MGG stain · peripheral blood film · CellaVision DM96.
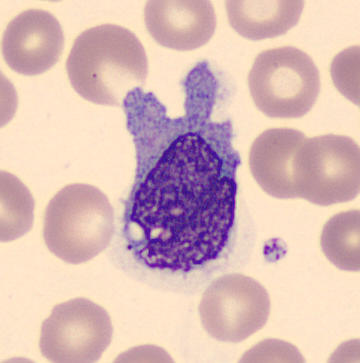

Q: Identify the cell.
A: A monocyte.